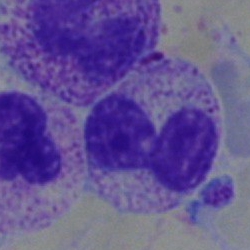 This is a band neutrophil.